250×250 px · brightfield, 40× oil-immersion objective · bone marrow smear
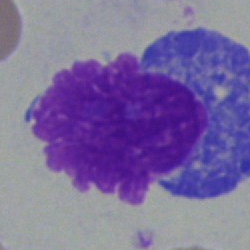
Specimen: bone marrow smear.
Cell: artefact.